Bone marrow aspirate smear — 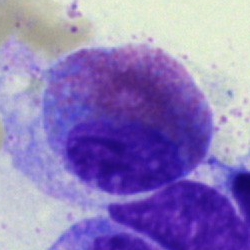 Specimen: bone marrow smear.
Cell: eosinophilic granulocyte.
Lineage: myeloid.